Bone marrow aspirate smear. Brightfield, 40× oil-immersion objective
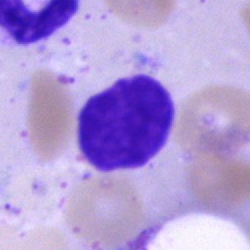

This is an artifact.